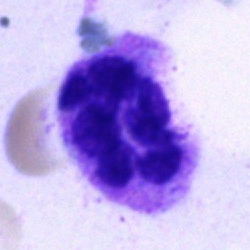Impression → segmented neutrophil.